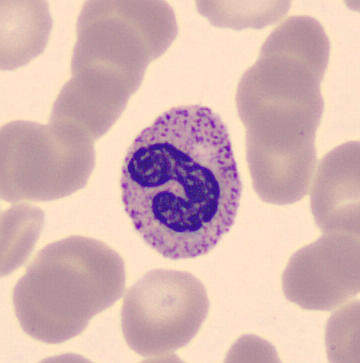
Q: What is this?
A: A neutrophil (band).